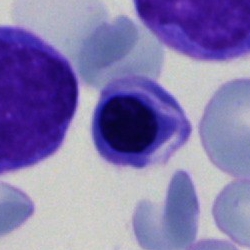 Cell: nucleated red cell.